Bone marrow smear: 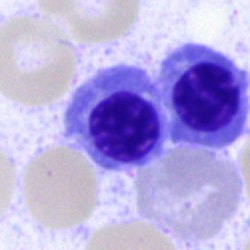

Cell: nucleated red blood cell.